Bone marrow smear: 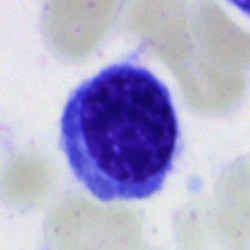

Normoblast.